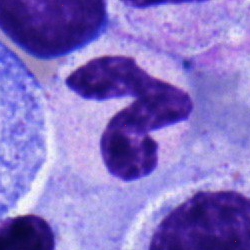

Morphology → polymorphonuclear neutrophil.